Bone marrow aspirate smear — 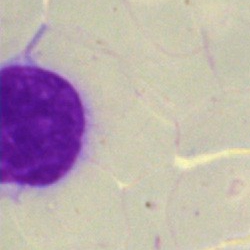An artifact.